Bone marrow smear. May-Grünwald-Giemsa stain
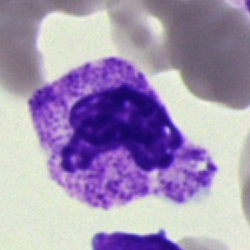

Specimen: bone marrow aspirate smear.
Cell type: neutrophil (segmented).
Lineage: myeloid.